Bone marrow smear. Single-cell crop:
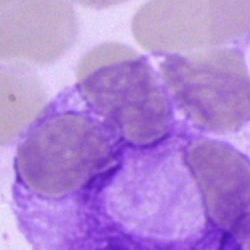

The cell shown is an artefact.